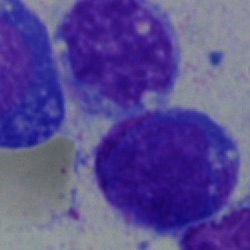The morphological class is progranulocyte.